Pappenheim-stained; bone marrow smear
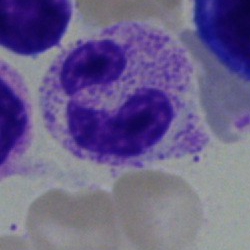Morphological class = neutrophil (segmented).